Bone marrow aspirate smear: 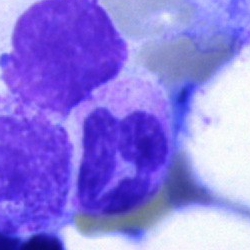
The cell shown is a polymorphonuclear neutrophil.